Bone marrow smear
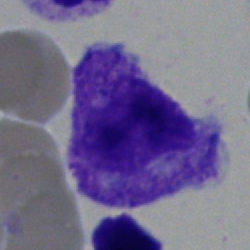Morphology consistent with a myelocyte.